Bone marrow aspirate smear · cropped around one cell: 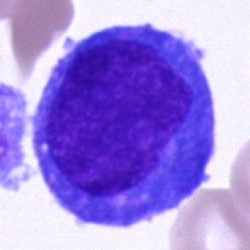
Morphology consistent with a blast cell.